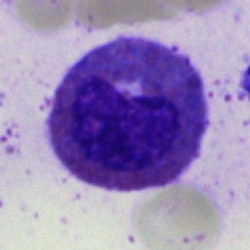

This is an eosinophilic granulocyte.